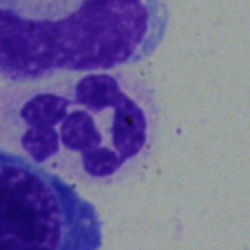 Cell at the center identified as a polymorphonuclear neutrophil.